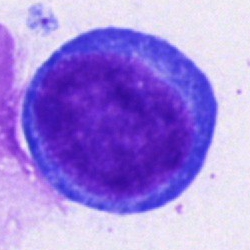
Q: What is the morphological classification of this cell?
A: A pronormoblast.